Bone marrow smear
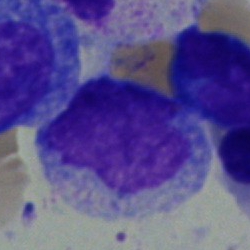 Cell — monocyte.